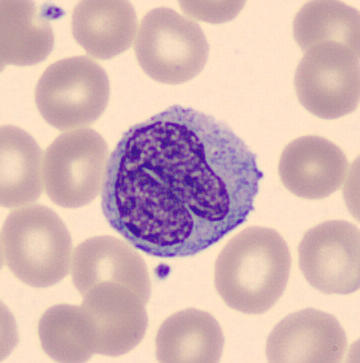Classification: monocyte. Peripheral blood film.